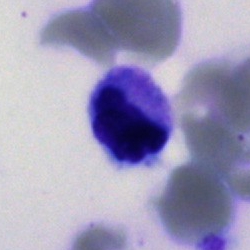

This is an unidentifiable cell.